400 by 400 pixels. Peripheral blood film. Romanowsky stain:
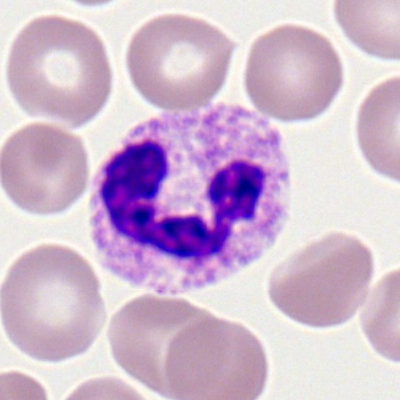
Morphology consistent with a neutrophil (segmented).